Bone marrow smear
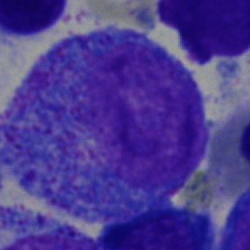Morphology consistent with a progranulocyte.